Bone marrow smear: 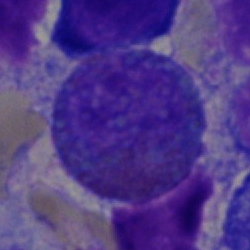

The cell shown is an eosinophil.